Bone marrow aspirate smear; 250×250 px.
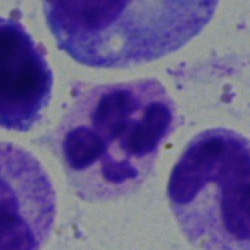

Cell — segmented neutrophil.